Bone marrow smear; 40× objective, oil immersion.
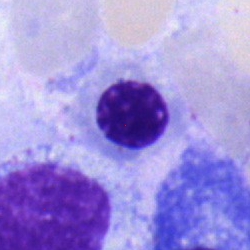

Cell at the center identified as a normoblast.